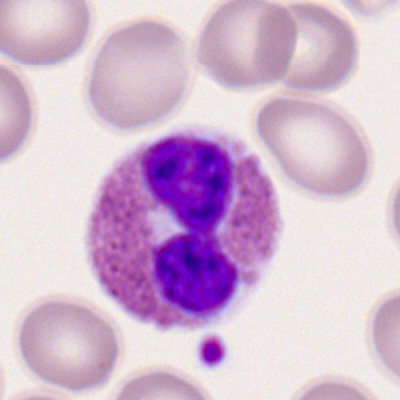Peripheral blood smear showing an eosinophil.